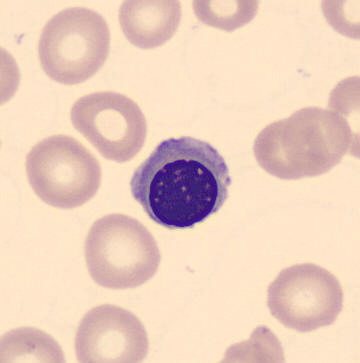Impression — nucleated red cell.